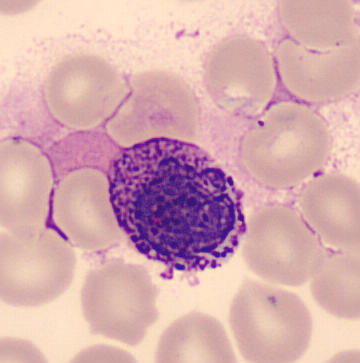 Peripheral blood smear; imaged on a CellaVision DM96 analyser; cell of interest centered in the field.

Cell type: basophilic granulocyte.